Bone marrow smear; brightfield, 40× oil-immersion objective; 250×250.
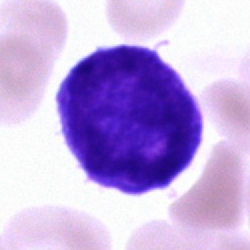
Q: What is the morphological classification of this cell?
A: A blast.